Pappenheim-stained · bone marrow smear
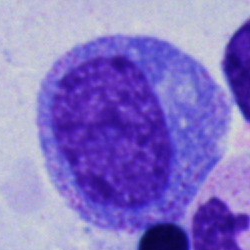 Morphological class = promyelocyte.